Bone marrow smear · cell of interest centered in the field — 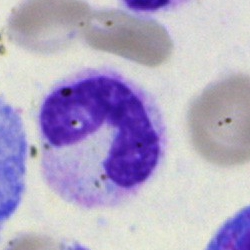 Cell type — band-form neutrophil.